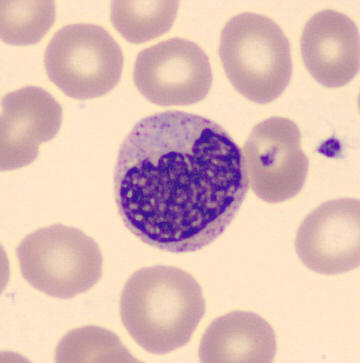
Peripheral blood smear; image size 360×363. Identified as a myelocyte.